Bone marrow aspirate smear · 40× objective, oil immersion: 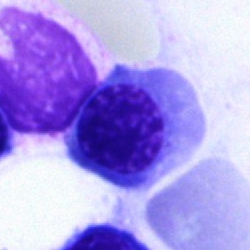
A nucleated red cell.